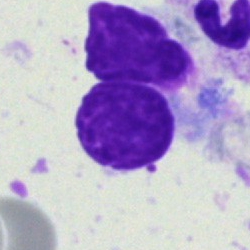Q: What type of cell is this?
A: A lymphocyte.